Bone marrow aspirate smear — 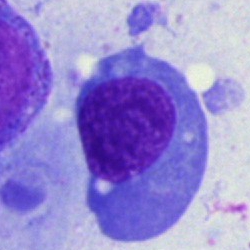 Q: What is shown here?
A: This is a nucleated red blood cell.